40× oil immersion · bone marrow aspirate smear: 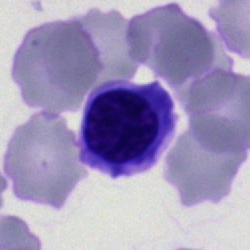
Nucleated red cell.